Field centered on one cell; peripheral blood smear: 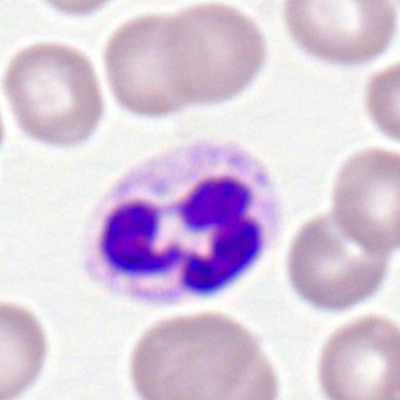

Segmented neutrophil.